May-Grünwald-Giemsa stain; bone marrow aspirate smear:
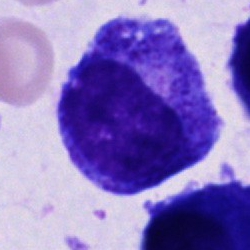The morphological class is progranulocyte.